Brightfield microscopy, 40× oil immersion. Bone marrow smear: 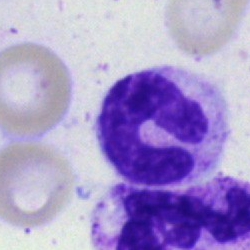 Specimen: bone marrow smear.
Cell type: band neutrophil.